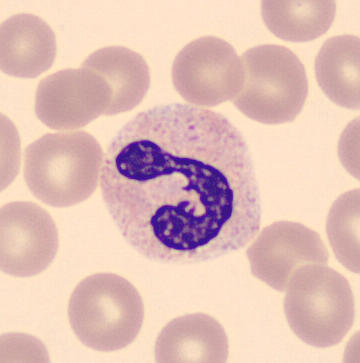Specimen: peripheral blood smear.
Cell type: polymorphonuclear neutrophil.